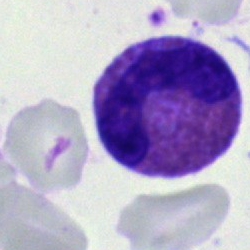

An eosinophilic granulocyte on a bone marrow smear.